Bone marrow smear — 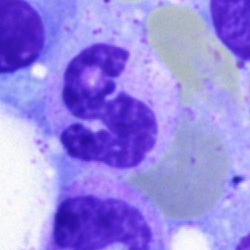 Morphology consistent with a segmented neutrophil.